Bone marrow aspirate smear · May-Grünwald-Giemsa stain — 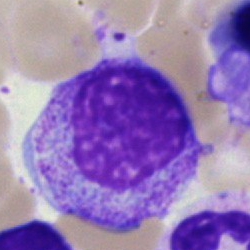 Morphology — myelocyte.